Bone marrow smear; field centered on one cell
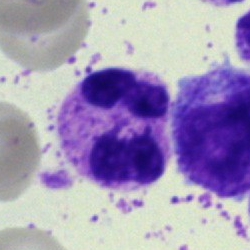
Classification — segmented neutrophil.